Bone marrow smear: 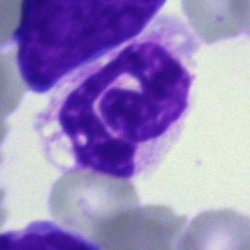Cell — polymorphonuclear neutrophil.